Bone marrow smear; cropped around one cell.
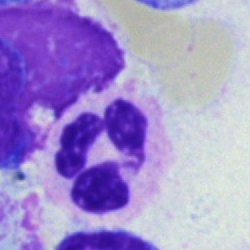 Segmented neutrophil.